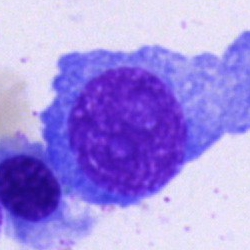 {"cell_type": "plasmacyte"}